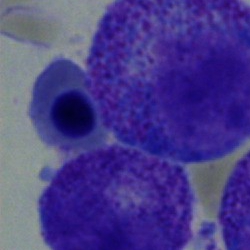
Cell type — progranulocyte.